Bone marrow aspirate smear:
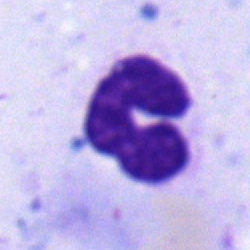 Classification = stab cell.